40× objective, oil immersion. Bone marrow aspirate smear — 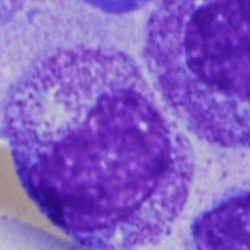 Showing a myelocyte.